Bone marrow smear
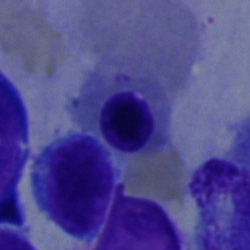

Normoblast.